250×250 px; bone marrow smear
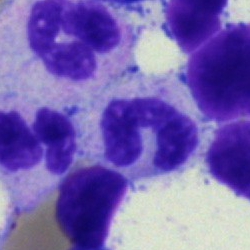

Specimen: bone marrow aspirate smear.
Cell type: neutrophil (segmented).